Cropped around one cell; bone marrow aspirate smear:
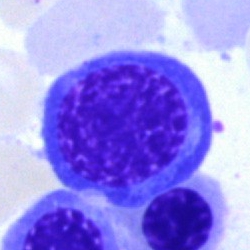
A normoblast.